Bone marrow smear — 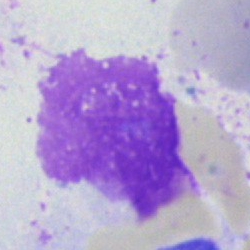

Cell = artifact.